Bone marrow aspirate smear — 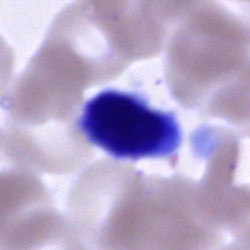 The classification is unidentifiable cell.